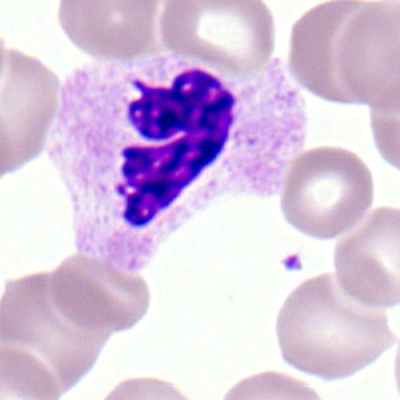

The cell shown is a polymorphonuclear neutrophil.